Brightfield microscopy, 40× oil immersion. Bone marrow smear:
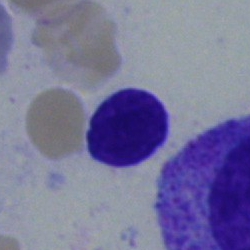 Lymphocyte.